Bone marrow smear — 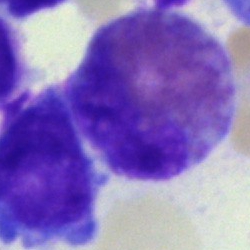 Eosinophil.